Bone marrow smear.
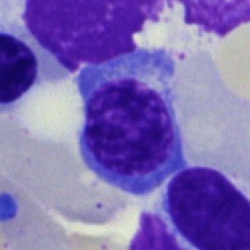

Morphology consistent with an erythroblast.